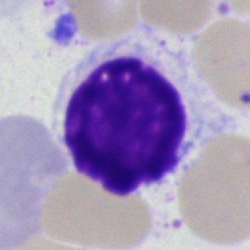Q: What is shown here?
A: Artefact.